Bone marrow smear
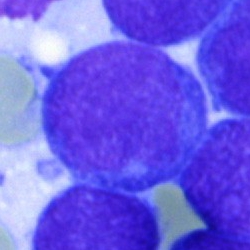 Morphology consistent with a blast.